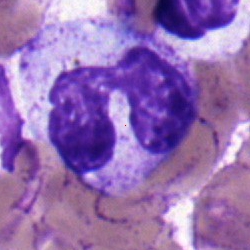
{"cell_type": "stab cell", "lineage": "myeloid"}